Brightfield microscopy, 40× oil immersion · cell of interest centered in the field · bone marrow aspirate smear:
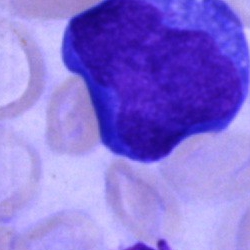
Showing a blast.